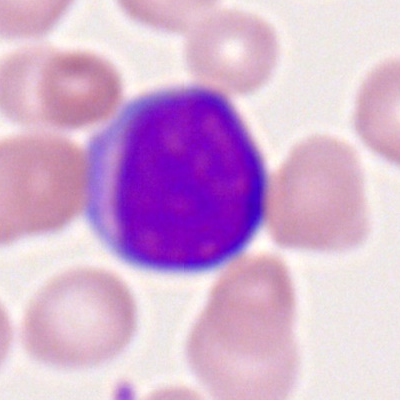

Cell type = myeloblast.